Bone marrow smear: 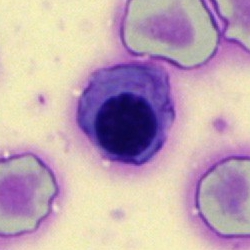

Specimen: bone marrow aspirate smear.
Cell type: normoblast.
Lineage: erythroid.